250×250 px; bone marrow aspirate smear:
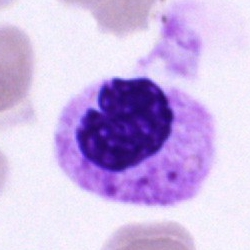Showing a polymorphonuclear neutrophil.